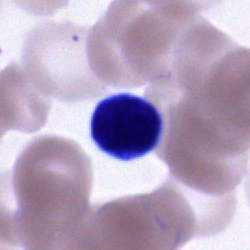Bone marrow aspirate smear, cell at the center — unidentifiable cell.